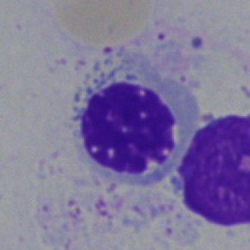
Classification: nucleated red blood cell.